MGG-stained. Bone marrow smear:
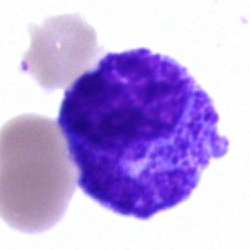Specimen: bone marrow aspirate smear.
Cell: myelocyte.
Lineage: myeloid.